250×250; bone marrow smear — 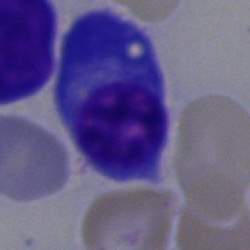
Q: What is shown here?
A: This is a plasma cell.